May-Grünwald-Giemsa stain · bone marrow aspirate smear
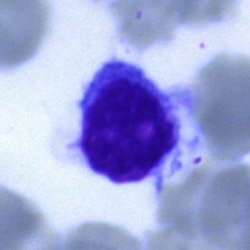
Specimen: bone marrow smear.
Morphological class: lymphocyte.
Lineage: lymphoid.